Bone marrow smear; single-cell crop:
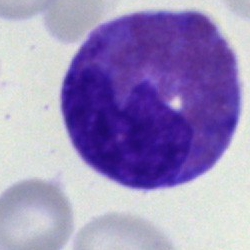 Showing an eosinophil.